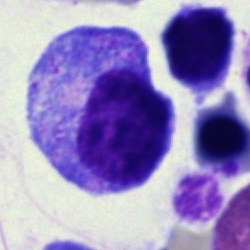 A promyelocyte on a bone marrow smear.